Bone marrow aspirate smear:
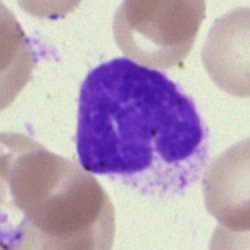

An artifact.